Bone marrow aspirate smear · 250×250 px.
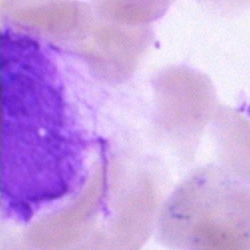
Cell at the center identified as an artifact.